Bone marrow smear.
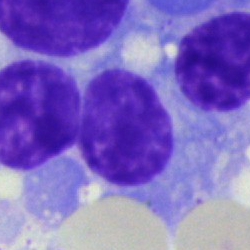Cell type — plasma cell.